Bone marrow smear.
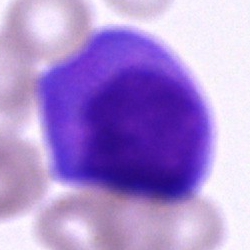

Cell type = unidentifiable cell.